Bone marrow smear: 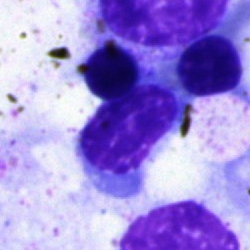 Cell type — artifact.